Bone marrow aspirate smear
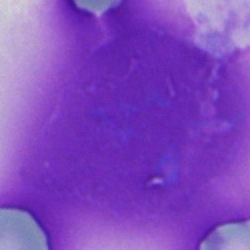
{"cell_type": "artefact"}